Peripheral blood film: 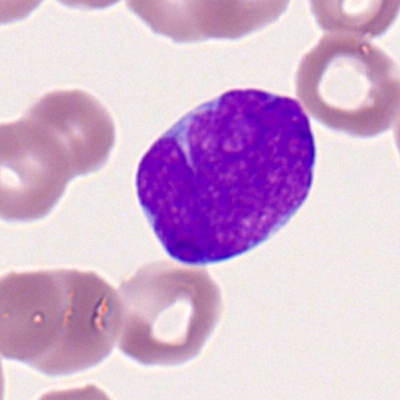Showing a myeloid blast.